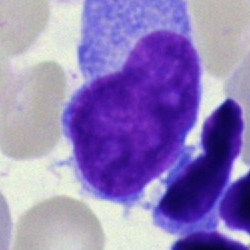

Specimen: bone marrow smear.
Classification: blast.